250×250. Bone marrow aspirate smear. MGG-stained
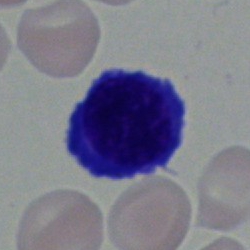

Q: What is shown here?
A: A nucleated red blood cell.